Bone marrow aspirate smear:
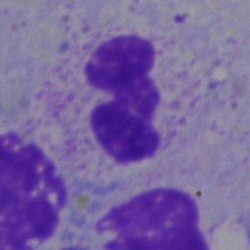

Showing a neutrophil (segmented).